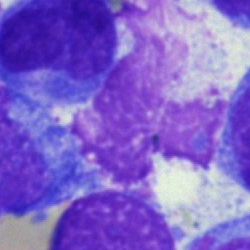 Bone marrow aspirate smear, cell at the center — artefact.